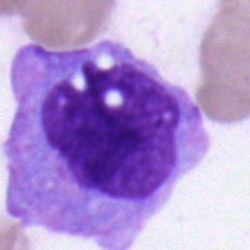

Impression → monocyte.